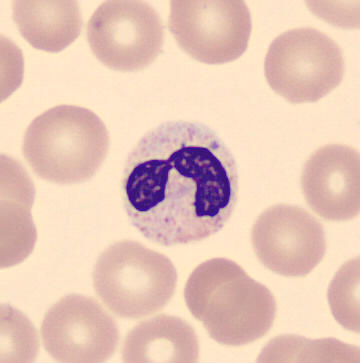Classification — neutrophil (segmented).